Bone marrow aspirate smear — 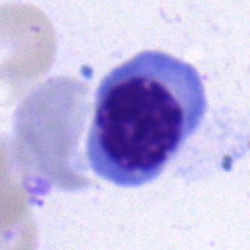

Cell at the center identified as a normoblast.